Peripheral blood smear · CellaVision DM96 · field centered on one cell — 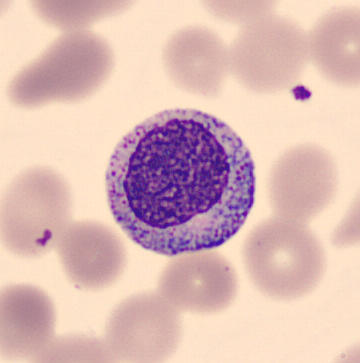

Cell = progranulocyte.